Bone marrow aspirate smear: 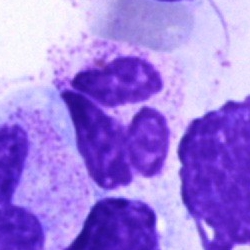 Q: What cell is this?
A: Polymorphonuclear neutrophil.